Peripheral blood film:
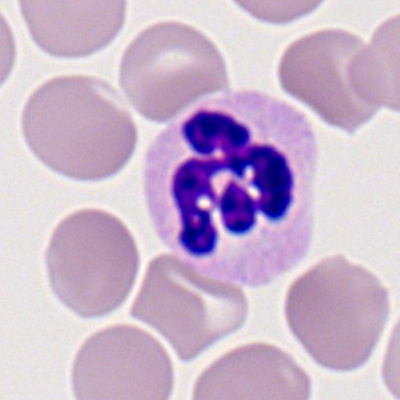
Cell — segmented neutrophil.